Bone marrow aspirate smear
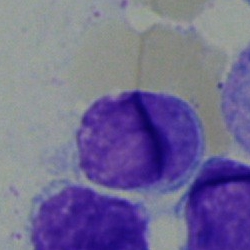

Impression → lymphocyte.